Bone marrow smear.
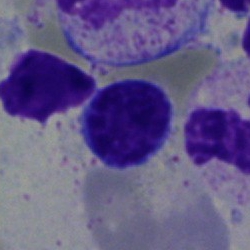Showing a lymphocyte.